Peripheral blood smear
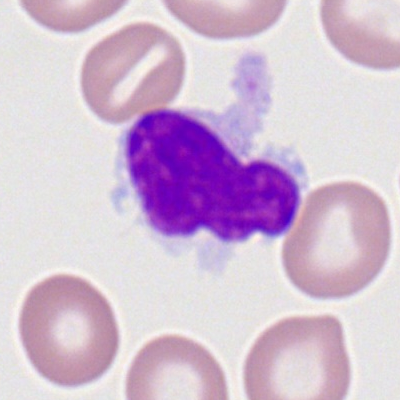

Morphology consistent with a lymphocyte.